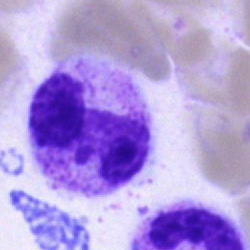 Specimen: bone marrow smear.
Cell: neutrophil (segmented).